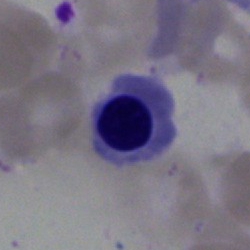

This is an erythroblast.